Cropped around one cell · bone marrow smear — 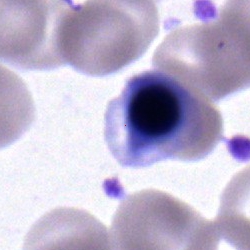Morphological class: erythroblast.